Bone marrow smear; brightfield microscopy, 40× oil immersion.
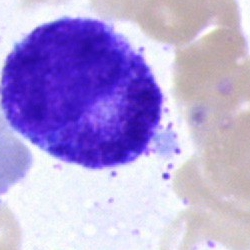

This is a myelocyte.